Bone marrow smear · MGG-stained
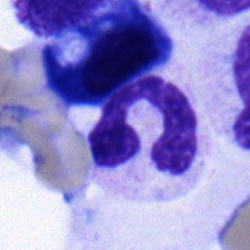

Q: What is the morphological classification of this cell?
A: This is a segmented neutrophil.